Bone marrow aspirate smear:
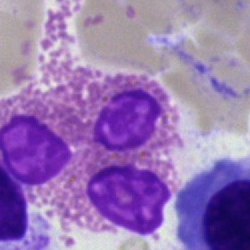 Specimen: bone marrow smear.
Cell: eosinophil.